Bone marrow aspirate smear; image size 250×250; brightfield microscopy, 40× oil immersion: 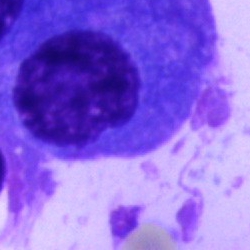 This is a plasma cell.